Bone marrow smear. 250×250: 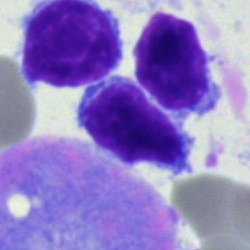Morphology — lymphocyte.